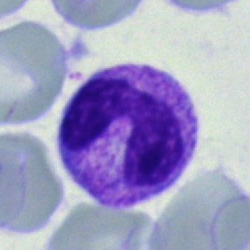 Specimen: bone marrow smear.
Classification: band-form neutrophil.
Lineage: myeloid.